Cropped around one cell · bone marrow aspirate smear — 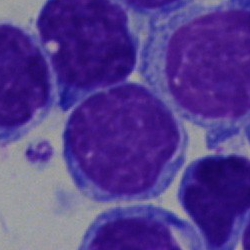

Specimen: bone marrow smear.
Cell type: lymphocyte.
Lineage: lymphoid.